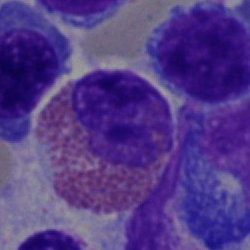

Q: What is shown here?
A: This is an eosinophil.